40× oil immersion; bone marrow smear: 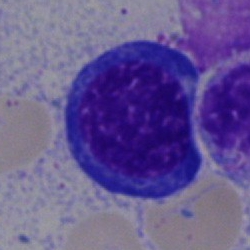 An erythroblast.